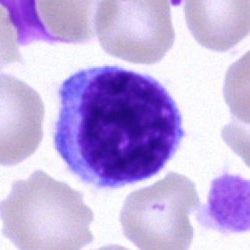 This is a lymphocyte.